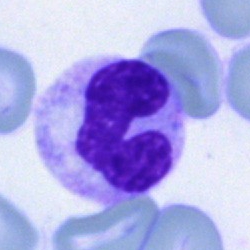Q: What is shown here?
A: This is a segmented neutrophil.